Bone marrow aspirate smear. 250×250
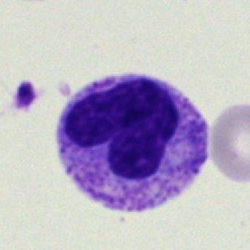Showing a metamyelocyte.